400×400. Peripheral blood film. 100× oil immersion: 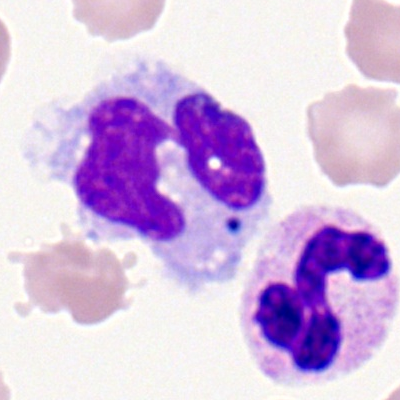

This is a monocyte.